Bone marrow smear
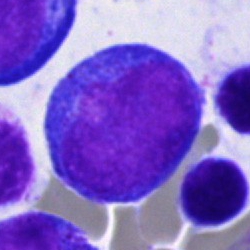

Q: What cell is this?
A: Proerythroblast.